250×250 px. Bone marrow aspirate smear
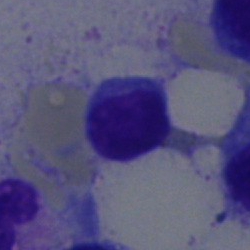Showing a lymphocyte.